Bone marrow smear:
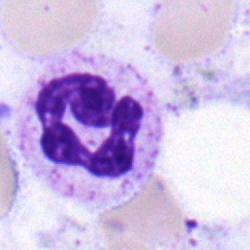Classification = polymorphonuclear neutrophil.